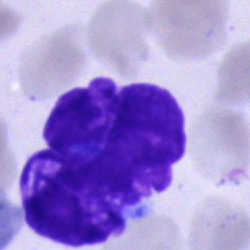
An artifact.